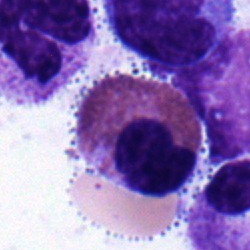 Cell = eosinophilic granulocyte.